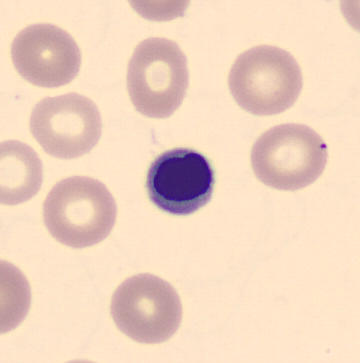
Impression — normoblast. Peripheral blood film.